Pappenheim-stained. Bone marrow smear:
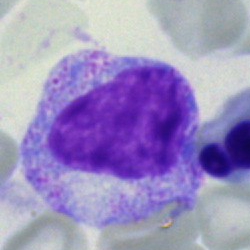

Cell type — myelocyte.